Bone marrow aspirate smear:
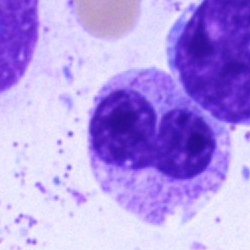 Morphological class = polymorphonuclear neutrophil.